Bone marrow aspirate smear:
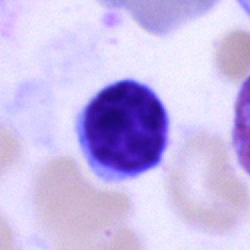 Impression — lymphocyte.